100× oil immersion. Peripheral blood smear:
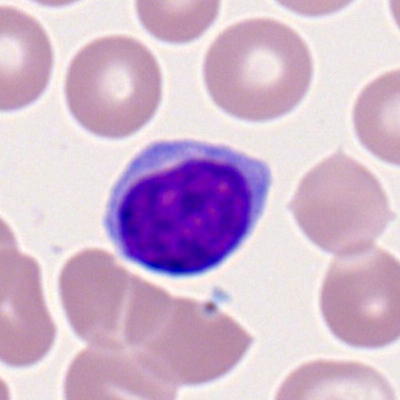 {"cell_type": "lymphocyte", "lineage": "lymphoid"}